Brightfield, 40× oil-immersion objective. Bone marrow aspirate smear.
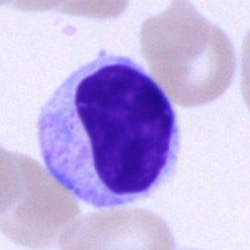
Cell type — artefact.